250 by 250 pixels · bone marrow smear — 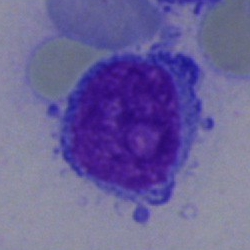
Specimen: bone marrow aspirate smear.
Classification: lymphocyte.